Bone marrow smear — 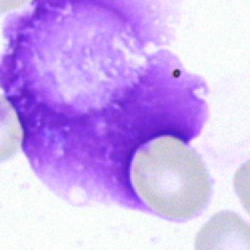
Q: What is shown here?
A: Artifact.